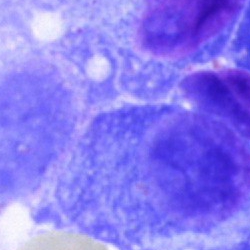
The cell shown is a plasmacyte.